Bone marrow smear; image size 250×250 — 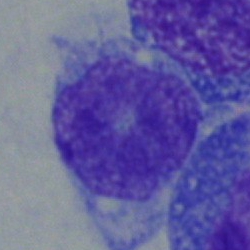 Morphology consistent with a monocyte.